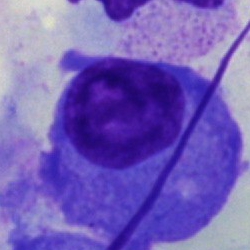
Cell — plasmacyte.